Bone marrow smear · brightfield, 40× oil-immersion objective:
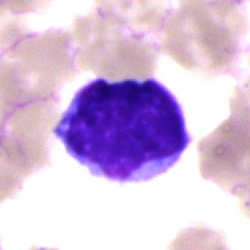Showing a lymphocyte.